Brightfield microscopy, 40× oil immersion. Bone marrow aspirate smear
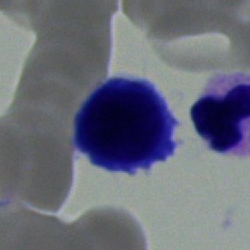
Morphology — lymphocyte.